Bone marrow aspirate smear — 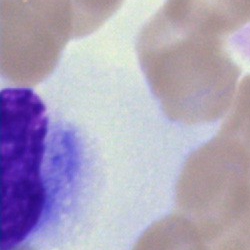Morphological class = artifact.